40× objective, oil immersion · bone marrow aspirate smear · May-Grünwald-Giemsa stain.
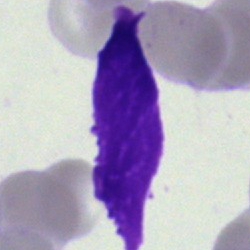

The cell shown is an artifact.